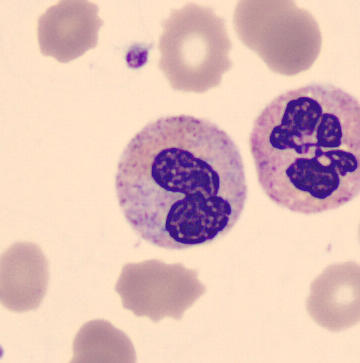 Cell: neutrophil (band).